Bone marrow aspirate smear: 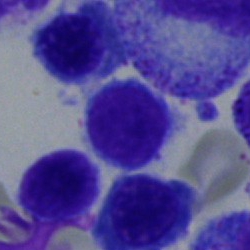 A lymphocyte.